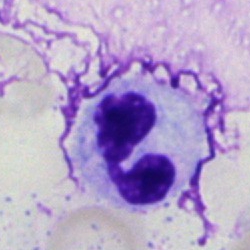 Morphology → segmented neutrophil.